Bone marrow smear: 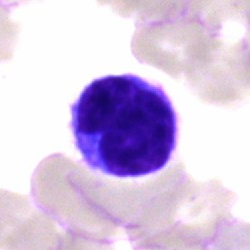
Impression — lymphocyte.